Single-cell crop; brightfield, 40× oil-immersion objective; bone marrow aspirate smear:
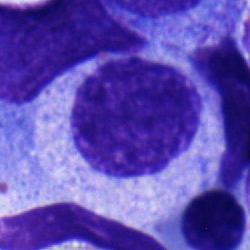
Specimen: bone marrow smear.
Cell type: myelocyte.